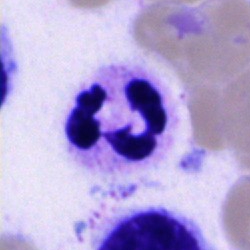 Showing a segmented neutrophil.